Bone marrow smear; brightfield microscopy, 40× oil immersion; image size 250×250: 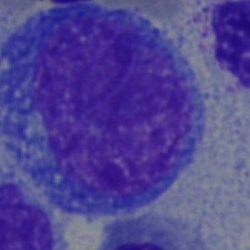

The cell shown is a blast.